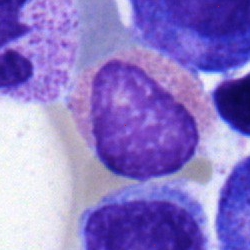

Specimen: bone marrow aspirate smear.
Classification: eosinophil.
Lineage: myeloid.